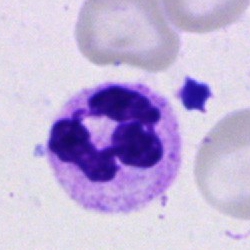

Cell at the center identified as a segmented neutrophil.